Cell of interest centered in the field · bone marrow smear · brightfield microscopy, 40× oil immersion
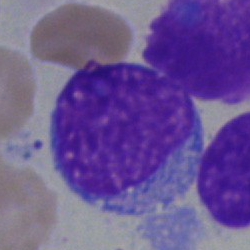

Q: Which cell type is shown here?
A: It is a blast.